Bone marrow aspirate smear
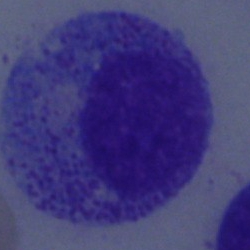
Specimen: bone marrow smear.
Cell type: progranulocyte.
Lineage: myeloid.